Bone marrow smear; 40× objective, oil immersion: 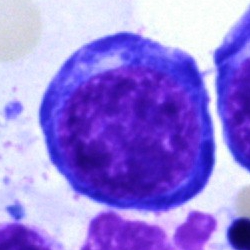
Morphology consistent with an erythroblast.